Bone marrow smear.
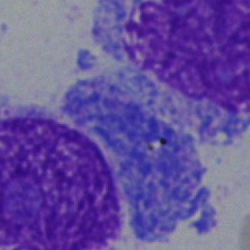 Morphological class — blast cell.